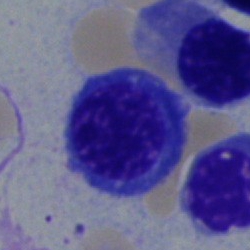 Q: What is shown here?
A: It is a normoblast.